Brightfield microscopy, 40× oil immersion. Bone marrow aspirate smear:
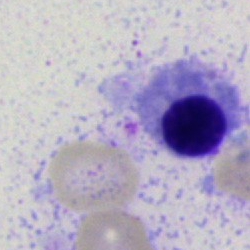
The cell type is nucleated red cell.